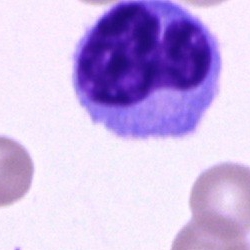

The classification is monocyte.